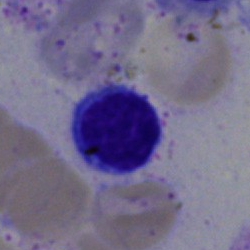

Q: What is the morphological classification of this cell?
A: Lymphocyte.